Single-cell crop. Bone marrow smear
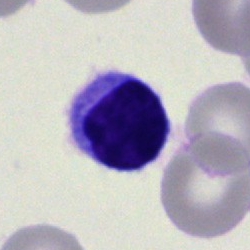Morphology → lymphocyte.